40× oil immersion; bone marrow smear — 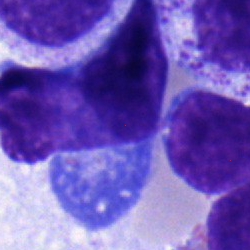

Cell type = plasma cell.